Bone marrow aspirate smear; brightfield microscopy, 40× oil immersion:
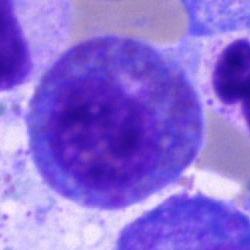The cell shown is an eosinophilic granulocyte.